Bone marrow smear · May-Grünwald-Giemsa/Pappenheim stain:
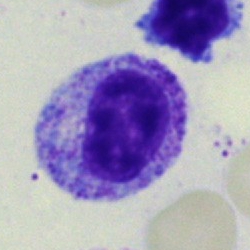 Q: What is the morphological classification of this cell?
A: A myelocyte.